Bone marrow aspirate smear
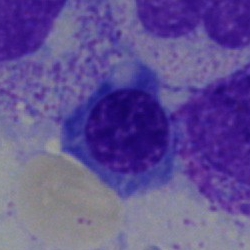This is a nucleated red blood cell.